Bone marrow smear
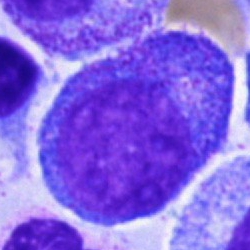Classification — promyelocyte.